250×250 px. Cell of interest centered in the field. Bone marrow smear.
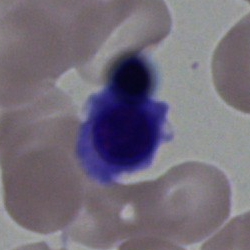 This is an erythroblast.